Bone marrow aspirate smear: 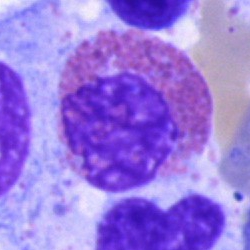

The cell shown is an eosinophil.